Bone marrow aspirate smear. Single-cell crop:
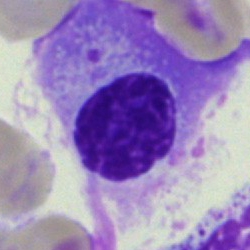 Showing a plasmacyte.